Bone marrow smear — 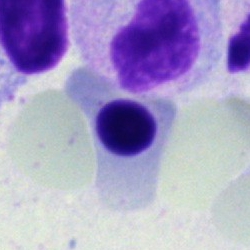

Morphological class — erythroblast.